Bone marrow smear.
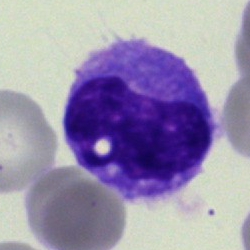This is a monocyte.